Bone marrow smear: 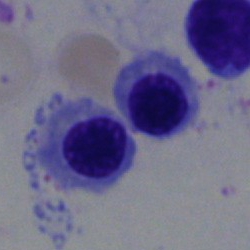

Showing a nucleated red cell.